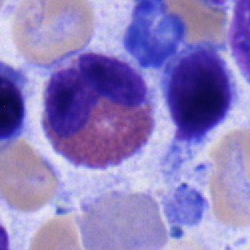

Bone marrow aspirate smear, cell at the center — eosinophilic granulocyte.